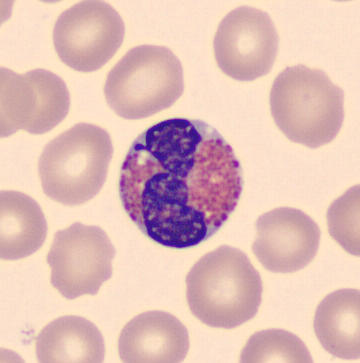Image: CellaVision DM96 digital cell image; peripheral blood smear. Q: Identify the cell.
A: Eosinophilic granulocyte.